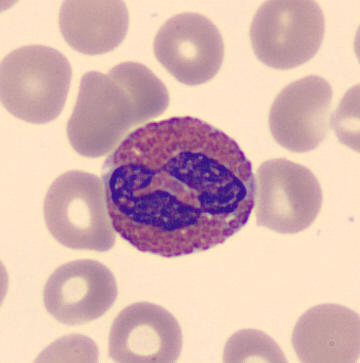
The cell shown is an eosinophil.

Acquisition: Peripheral blood smear.